Bone marrow smear. Single-cell crop:
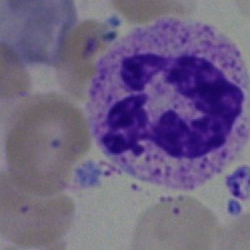Morphological class = neutrophil (segmented).